Bone marrow smear.
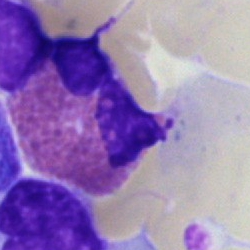

Q: What cell is this?
A: An eosinophilic granulocyte.